Bone marrow aspirate smear: 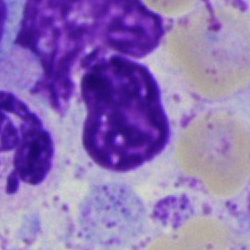 The morphological class is artefact.